Bone marrow smear
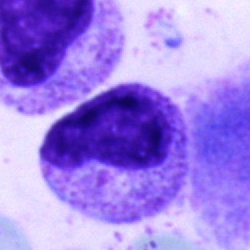

The cell shown is a metamyelocyte.